Bone marrow aspirate smear — 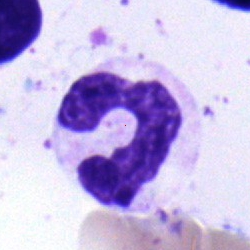 Morphological class — polymorphonuclear neutrophil.